Bone marrow smear
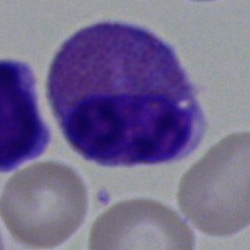The cell type is eosinophilic granulocyte.